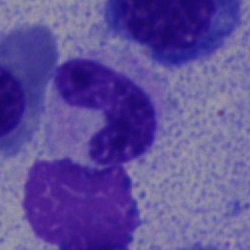Specimen: bone marrow aspirate smear.
Classification: neutrophil (band).